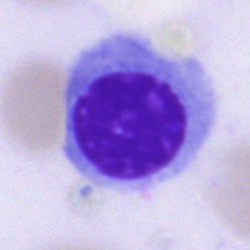Q: Which cell type is shown here?
A: This is a nucleated red cell.